40× oil immersion; bone marrow smear
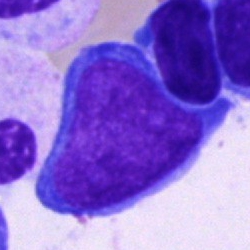Q: Which cell type is shown here?
A: Blast.